Bone marrow smear:
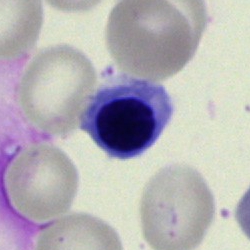

Q: What is shown here?
A: Nucleated red blood cell.